Bone marrow aspirate smear:
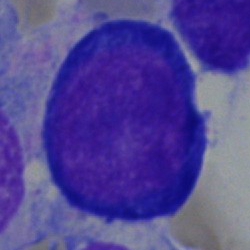 Cell = proerythroblast.